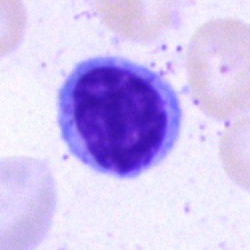
A lymphocyte.